Bone marrow aspirate smear. Single-cell crop. 40× objective, oil immersion.
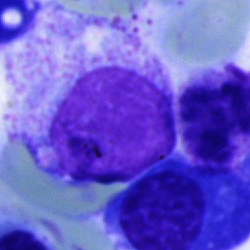Impression — myelocyte.